Bone marrow aspirate smear: 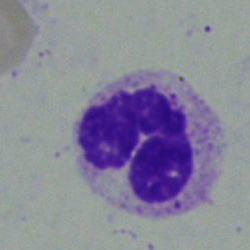

Specimen: bone marrow aspirate smear.
Classification: neutrophil (segmented).